100× oil immersion. Peripheral blood smear — 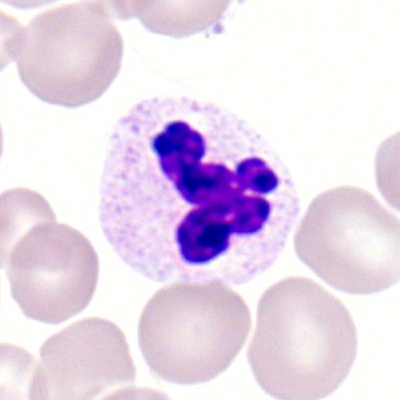Cell type: polymorphonuclear neutrophil.